Peripheral blood smear — 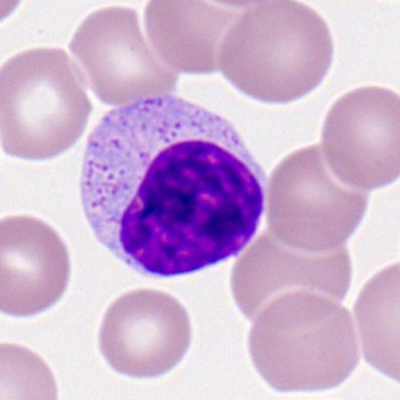Showing a typical lymphocyte.